40× oil immersion; bone marrow smear
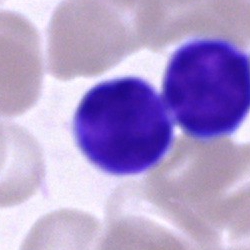Morphology consistent with a lymphocyte.